Bone marrow smear:
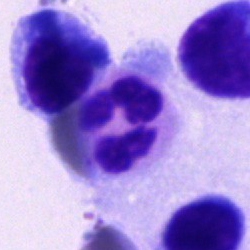 Cell at the center identified as a segmented neutrophil.